Bone marrow aspirate smear:
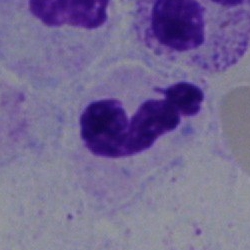

A segmented neutrophil.